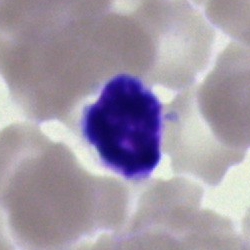
Morphological class = lymphocyte.